Cell of interest centered in the field; bone marrow aspirate smear
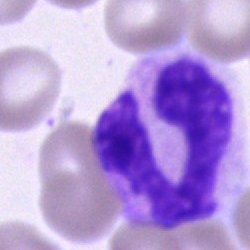Cell type = neutrophil (band).